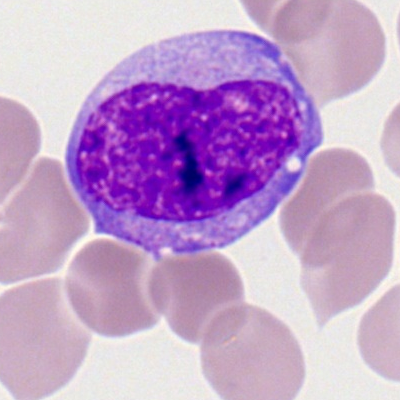 Morphology → monocyte.